Bone marrow smear — 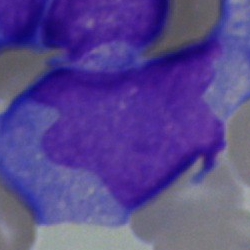 Showing a blast.